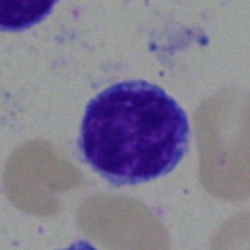 {"cell_type": "lymphocyte", "lineage": "lymphoid"}